Bone marrow aspirate smear
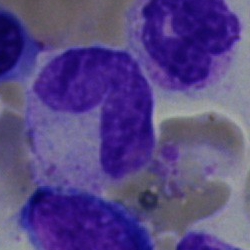
The cell shown is a band-form neutrophil.